Bone marrow aspirate smear
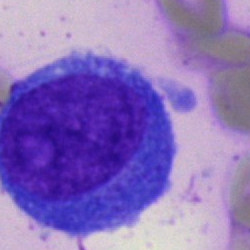
Cell — blast.